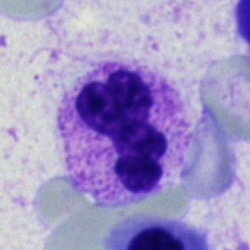Q: What type of cell is this?
A: It is a segmented neutrophil.